Bone marrow aspirate smear — 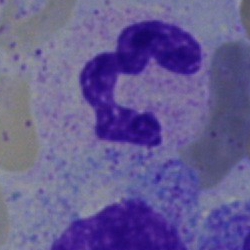 Showing a polymorphonuclear neutrophil.